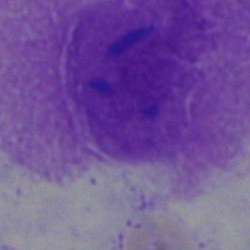

Specimen: bone marrow smear.
Classification: artifact.